Bone marrow aspirate smear — 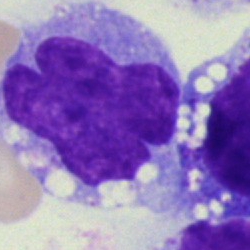

Monocyte.